Bone marrow aspirate smear · field centered on one cell — 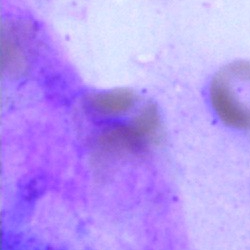
The cell shown is an artifact.